Bone marrow smear
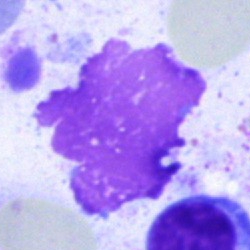

Q: What is shown here?
A: An artifact.